Bone marrow smear · single-cell crop:
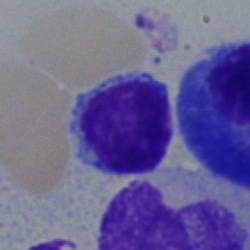 This is a lymphocyte.